Bone marrow smear
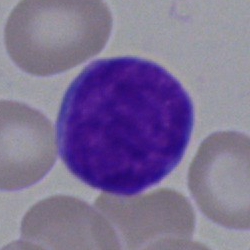
Q: What type of cell is this?
A: It is a blast cell.